Bone marrow smear · single-cell crop
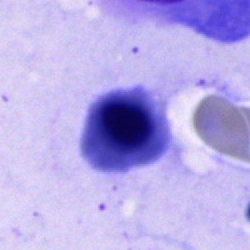 Q: What is shown here?
A: It is a nucleated red cell.